Peripheral blood film — 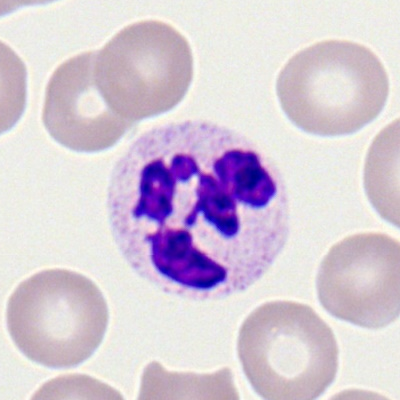

This is a neutrophil (segmented).